Bone marrow aspirate smear · Pappenheim-stained.
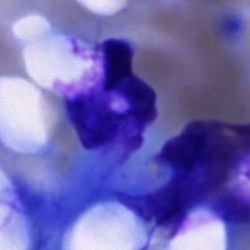
Impression — artefact.